Peripheral blood film. Cropped around one cell: 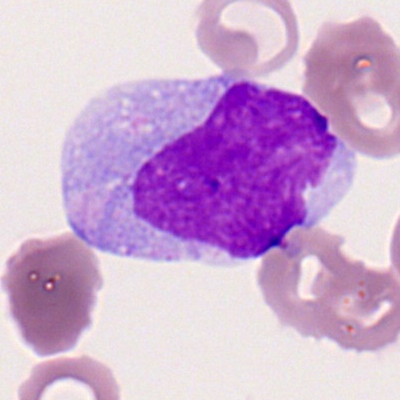

This is a monocyte.